Bone marrow smear:
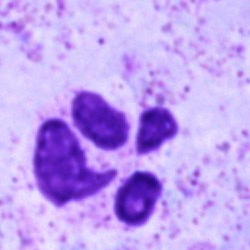 Morphological class: polymorphonuclear neutrophil.